Peripheral blood film. Romanowsky-type stain
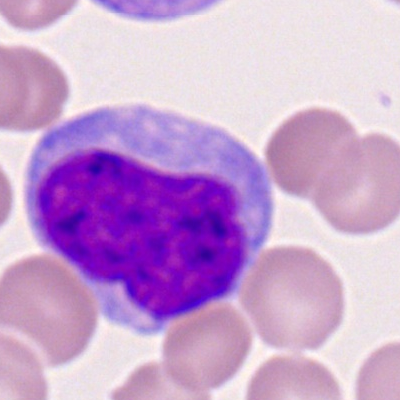Specimen: peripheral blood smear.
Cell type: monocyte.